Bone marrow smear. Cropped around one cell
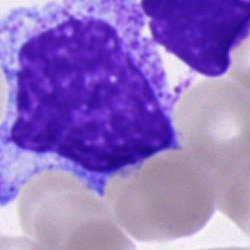 The cell is promyelocyte.